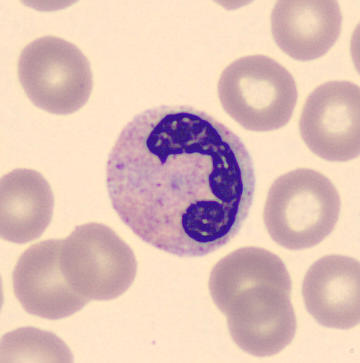
Identified as a stab cell.

MGG stain. Peripheral blood smear.